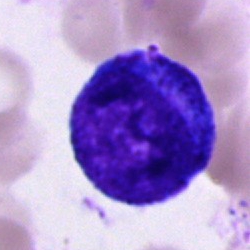

This is a blast.